250×250 px; cell of interest centered in the field; bone marrow aspirate smear
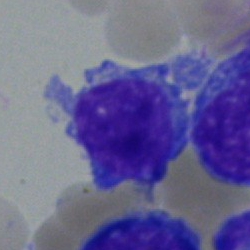

Morphology — lymphocyte.